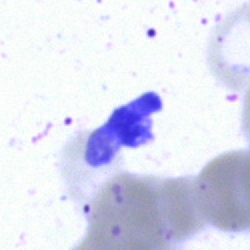

Specimen: bone marrow smear.
Morphological class: artifact.